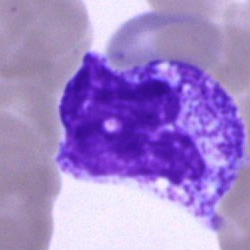Classification: polymorphonuclear neutrophil.